Bone marrow smear. Cell of interest centered in the field
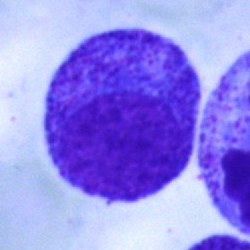Showing a progranulocyte.